Bone marrow aspirate smear:
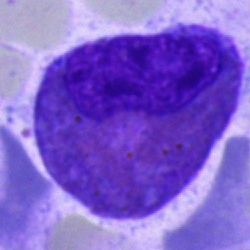 This is an eosinophilic granulocyte.